Bone marrow smear. 40× oil immersion
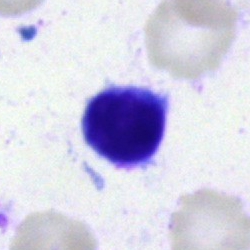

Cell = lymphocyte.